Pappenheim-stained. Bone marrow aspirate smear: 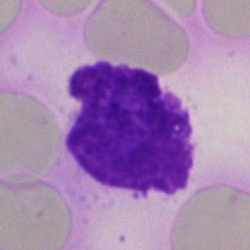Morphology → artifact.